Bone marrow smear · single-cell crop · brightfield, 40× oil-immersion objective — 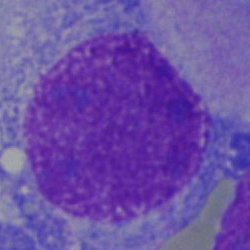Showing a blast.